250×250 px; bone marrow aspirate smear:
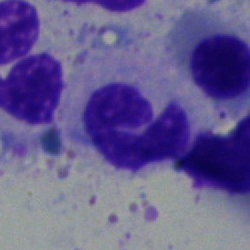

Morphological class: segmented neutrophil.